Bone marrow aspirate smear · field centered on one cell:
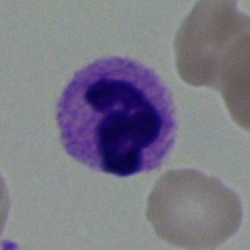 This is a segmented neutrophil.